Bone marrow smear · field centered on one cell
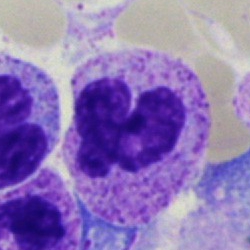 Q: Identify the cell.
A: Neutrophil (segmented).